Brightfield microscopy, 40× oil immersion · bone marrow aspirate smear
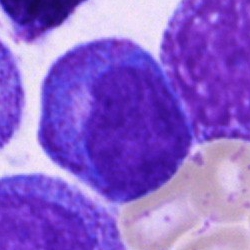
The cell shown is a promyelocyte.